Bone marrow aspirate smear.
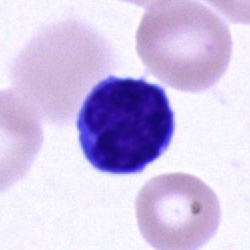

Morphology consistent with a lymphocyte.